Bone marrow smear.
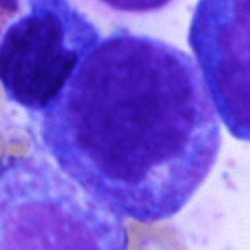
Morphological class — progranulocyte.